MGG-stained. Image size 250×250. Bone marrow smear:
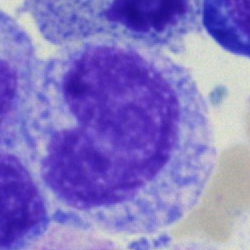 Specimen: bone marrow aspirate smear.
Classification: promyelocyte.
Lineage: myeloid.